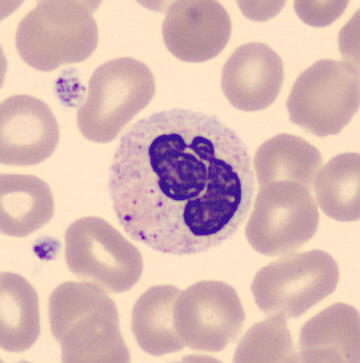
Specimen: peripheral blood smear.
Cell type: polymorphonuclear neutrophil.
Lineage: myeloid.